Bone marrow aspirate smear:
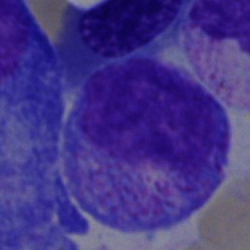 Classification = promyelocyte.